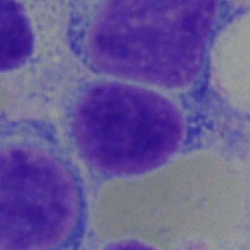

Q: Identify the cell.
A: A lymphocyte.